Cropped around one cell; brightfield microscopy, 40× oil immersion; bone marrow smear:
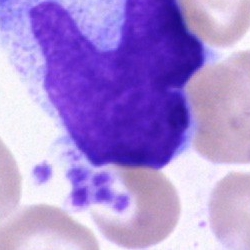
Classification = artefact.